Bone marrow smear: 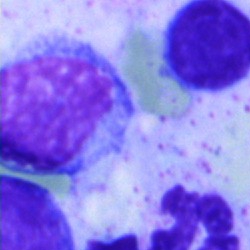Impression → lymphocyte.